Bone marrow smear:
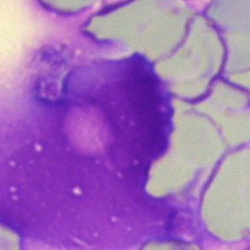
Specimen: bone marrow aspirate smear.
Cell: artifact.